Bone marrow aspirate smear
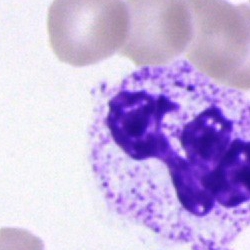
Cell: polymorphonuclear neutrophil.